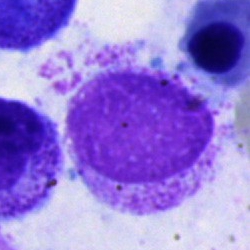

Q: What is shown here?
A: An artefact.